Bone marrow aspirate smear · 250×250 · brightfield, 40× oil-immersion objective.
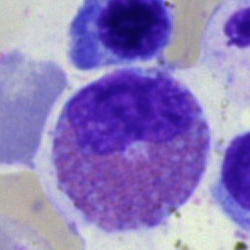Q: What is shown here?
A: This is an eosinophil.